Bone marrow smear · field centered on one cell — 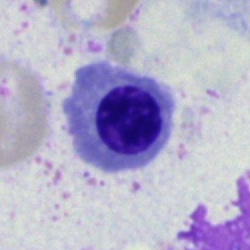 Q: What is shown here?
A: Nucleated red cell.